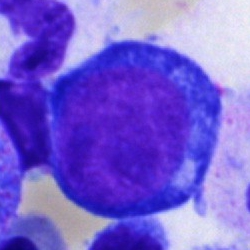
Cell type — proerythroblast.